Bone marrow aspirate smear: 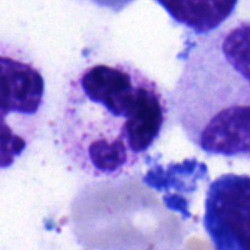
The cell is polymorphonuclear neutrophil.